Peripheral blood film; Romanowsky-type stain: 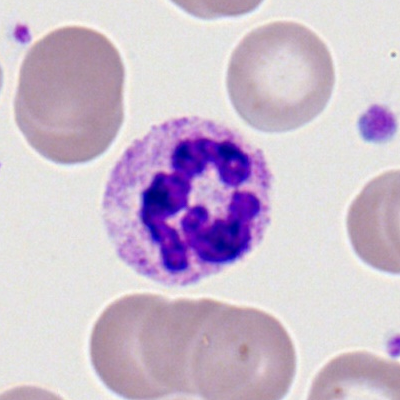
Morphology — segmented neutrophil.